Bone marrow smear; single-cell crop — 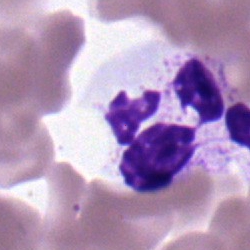The cell shown is a segmented neutrophil.